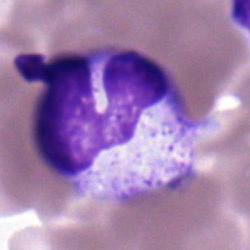 The cell shown is a band neutrophil.